Field centered on one cell. Bone marrow smear.
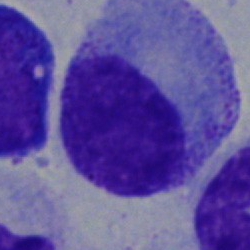Specimen: bone marrow smear.
Cell type: progranulocyte.